Field centered on one cell · bone marrow smear
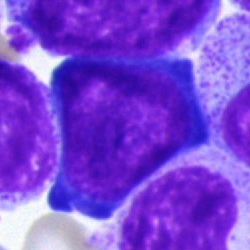

Morphology consistent with a pronormoblast.